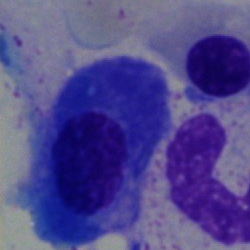Impression → plasmacyte.